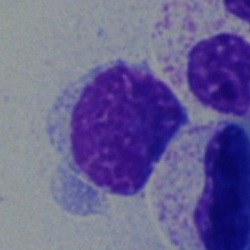 The morphological class is lymphocyte.